Bone marrow aspirate smear · single-cell crop · brightfield, 40× oil-immersion objective: 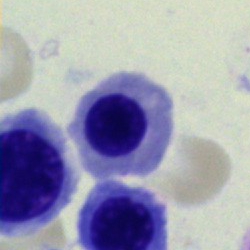 {"cell_type": "nucleated red cell", "lineage": "erythroid"}